Bone marrow aspirate smear · field centered on one cell: 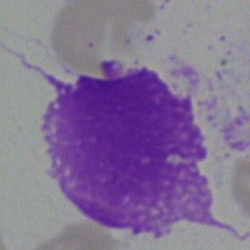
Cell — artifact.